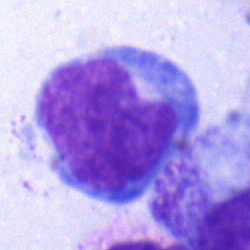 Classification = monocyte.